Brightfield microscopy, 40× oil immersion. Bone marrow smear.
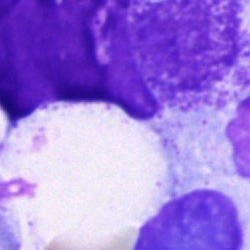

Morphology → artifact.